Brightfield microscopy, 40× oil immersion; bone marrow aspirate smear: 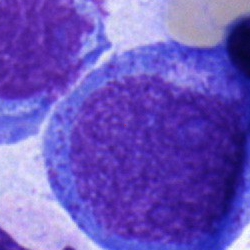 Specimen: bone marrow smear.
Cell type: promyelocyte.
Lineage: myeloid.